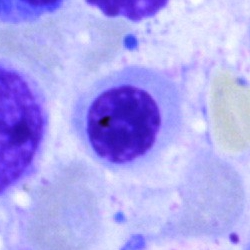
Morphology — nucleated red blood cell.